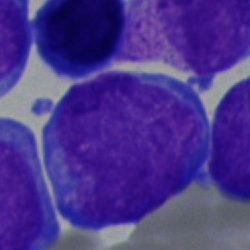
Cell type: blast.